Bone marrow smear; 40× objective, oil immersion:
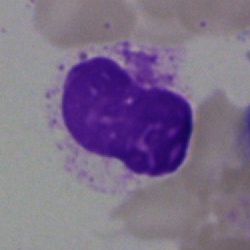 The cell type is artefact.